Bone marrow aspirate smear. 40× oil immersion. Single-cell crop: 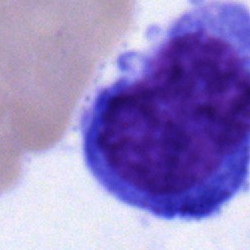 Showing a blast.